May-Grünwald-Giemsa stain; bone marrow aspirate smear.
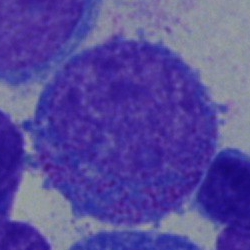
Showing a progranulocyte.